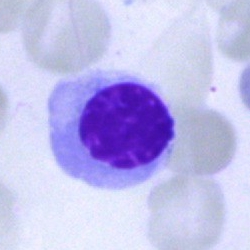
Cell: normoblast.